Bone marrow aspirate smear.
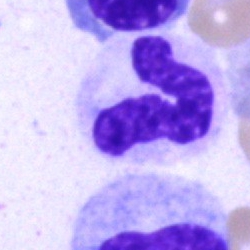
Showing a neutrophil (band).